Cell of interest centered in the field. 250×250. Bone marrow aspirate smear.
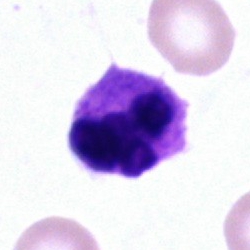
Q: What is the morphological classification of this cell?
A: This is an unidentifiable cell.